Romanowsky-stained · peripheral blood film.
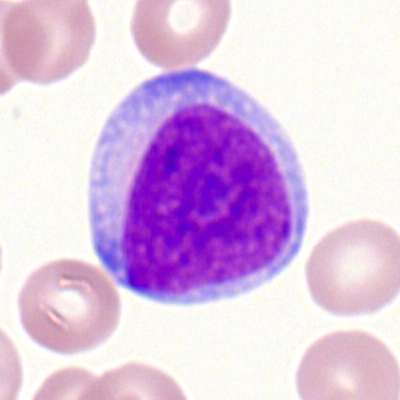

Cell = myeloblast.